Bone marrow smear — 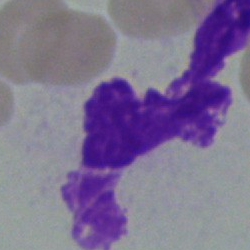

Specimen: bone marrow aspirate smear.
Cell type: artefact.